Peripheral blood smear
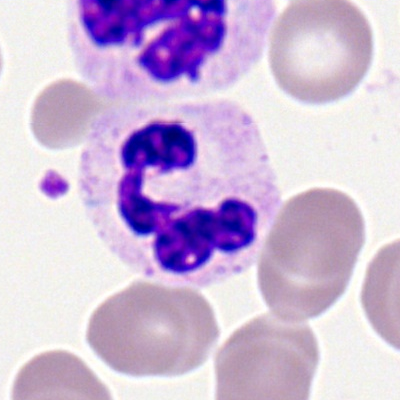 Morphology consistent with a polymorphonuclear neutrophil.